Field centered on one cell; bone marrow aspirate smear; May-Grünwald-Giemsa stain:
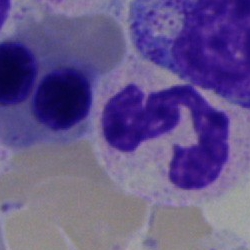 Morphology consistent with a polymorphonuclear neutrophil.